Peripheral blood smear — 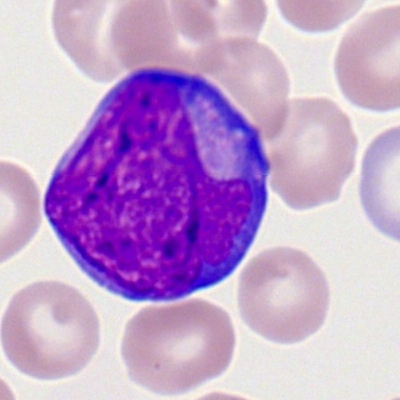

Q: Which cell type is shown here?
A: This is a myeloid blast.